Bone marrow smear:
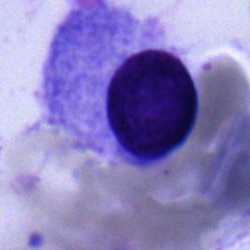Specimen: bone marrow smear.
Cell type: plasmacyte.